Bone marrow aspirate smear.
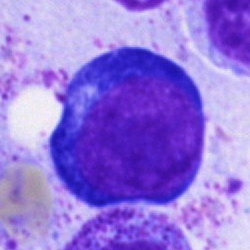
This is a pronormoblast.